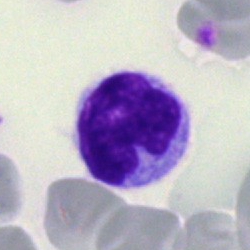 Bone marrow smear showing a monocyte.